MGG-stained; bone marrow aspirate smear — 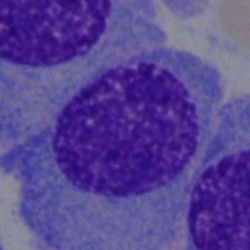 Impression → plasmacyte.